Bone marrow aspirate smear — 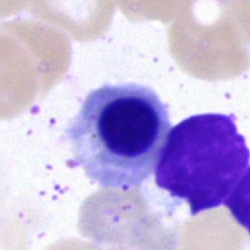Impression → nucleated red cell.